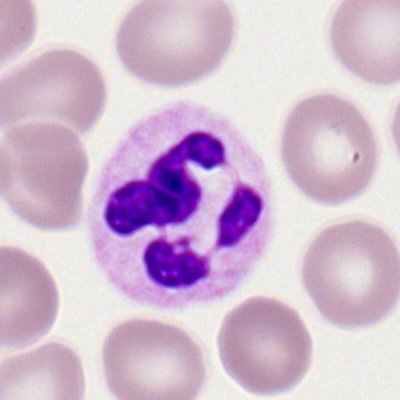

The cell shown is a polymorphonuclear neutrophil.